Bone marrow aspirate smear:
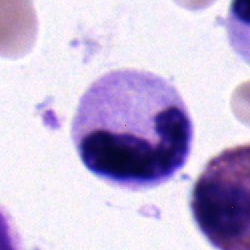Cell at the center identified as a band neutrophil.